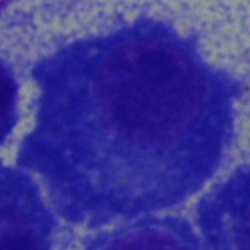

Q: What is shown here?
A: This is a plasmacyte.